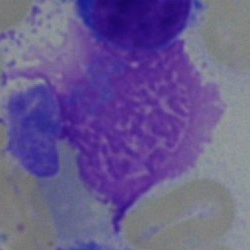Cell type: artefact.